Bone marrow aspirate smear.
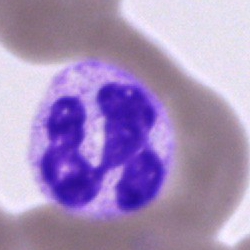Morphological class = segmented neutrophil.